Peripheral blood smear; 400 by 400 pixels — 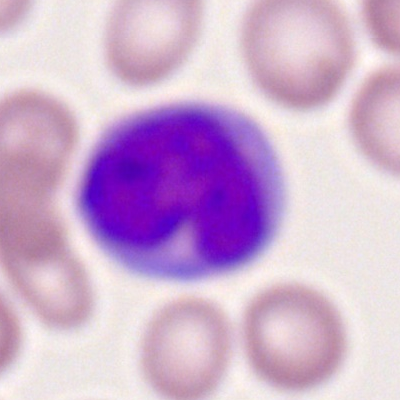 The cell shown is a monocyte.